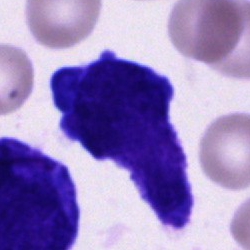 An unidentifiable cell on a bone marrow smear.